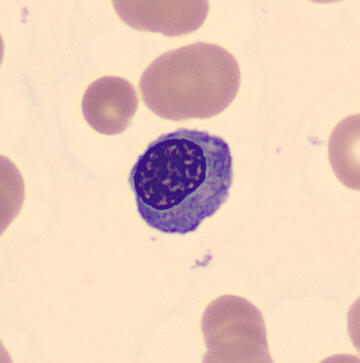Q: What type of cell is this?
A: An erythroblast.